Bone marrow smear — 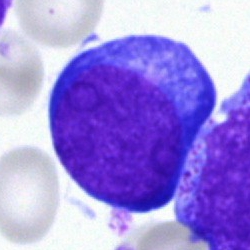

The cell type is pronormoblast.